May-Grünwald-Giemsa/Pappenheim stain. Bone marrow aspirate smear. 250 by 250 pixels:
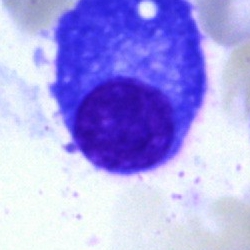
Morphology — plasma cell.